Peripheral blood film:
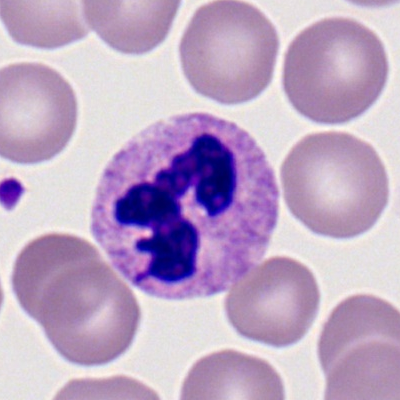
Specimen: peripheral blood smear.
Cell type: neutrophil (segmented).
Lineage: myeloid.